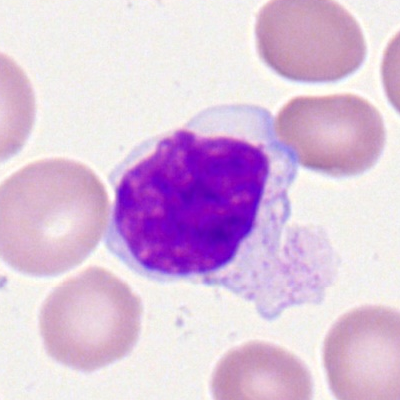Q: Identify the cell.
A: This is a typical lymphocyte.